Peripheral blood smear · image size 400×400 · Romanowsky stain
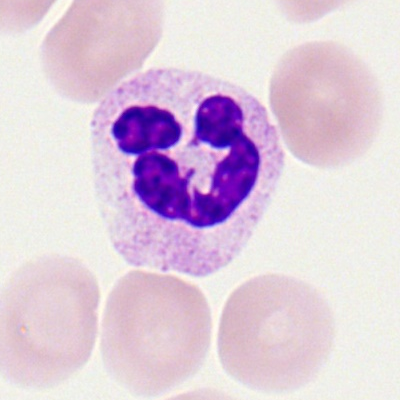

{"cell_type": "polymorphonuclear neutrophil", "lineage": "myeloid"}